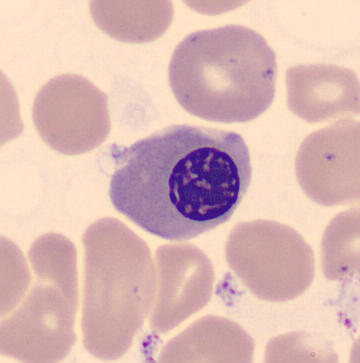
Image: Peripheral blood film.
Q: What is the morphological classification of this cell?
A: Erythroblast.